Bone marrow smear.
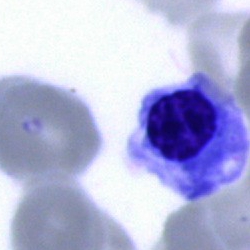 An erythroblast.